Bone marrow aspirate smear. Cell of interest centered in the field: 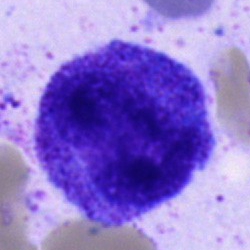

A promyelocyte.